Bone marrow aspirate smear. Brightfield, 40× oil-immersion objective — 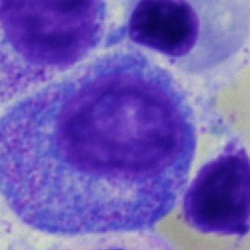 Promyelocyte.